Bone marrow smear — 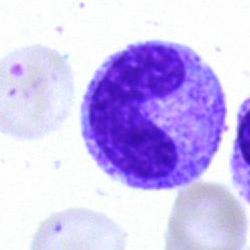 Specimen: bone marrow aspirate smear.
Morphological class: stab cell.
Lineage: myeloid.